Bone marrow aspirate smear: 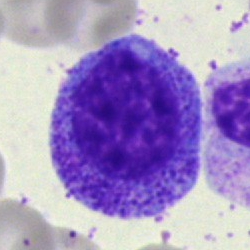 Q: What is shown here?
A: A progranulocyte.